Bone marrow smear. 250 by 250 pixels. 40× objective, oil immersion — 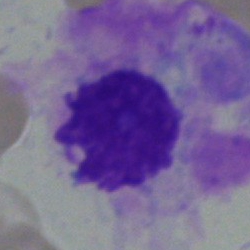

Morphology consistent with an artifact.